Bone marrow aspirate smear:
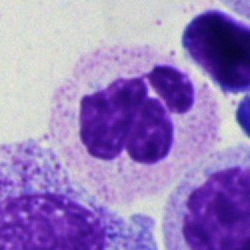

Impression — polymorphonuclear neutrophil.